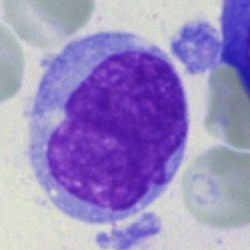 Cell at the center identified as a monocyte.